Bone marrow aspirate smear · single-cell crop: 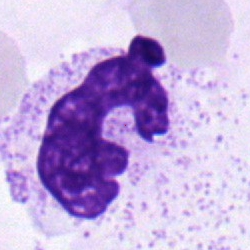
Q: Identify the cell.
A: A neutrophil (segmented).